Bone marrow smear:
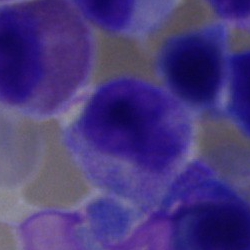The cell shown is a metamyelocyte.